40× oil immersion. Bone marrow aspirate smear.
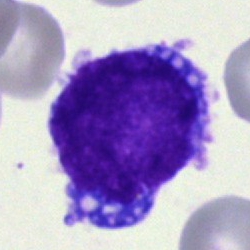{"cell_type": "blast"}